Bone marrow smear:
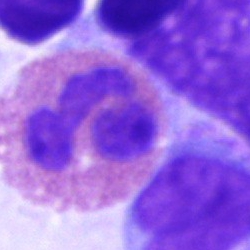Specimen: bone marrow aspirate smear.
Morphological class: eosinophilic granulocyte.